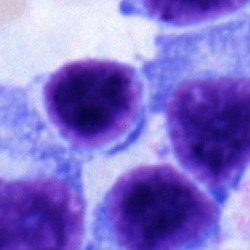
Q: What is shown here?
A: Lymphocyte.